Peripheral blood smear. 400 by 400 pixels: 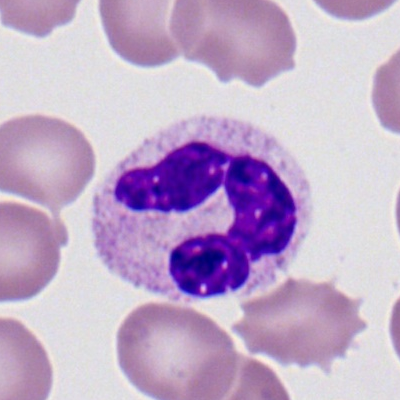

Q: What cell is this?
A: This is a neutrophil (segmented).